Bone marrow smear. Cell of interest centered in the field. 250×250: 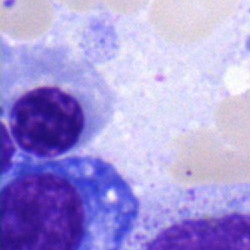
Q: Identify the cell.
A: A nucleated red cell.